40× oil immersion; bone marrow smear
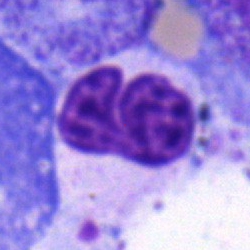
Morphology → band neutrophil.